Bone marrow smear — 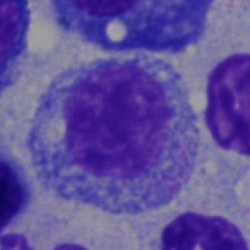 Promyelocyte.